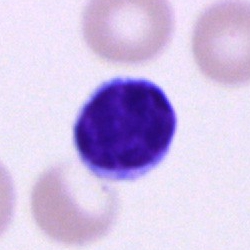 Cell at the center identified as a lymphocyte.